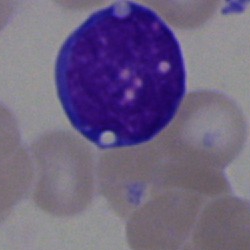
Specimen: bone marrow smear.
Cell: blast.